Bone marrow aspirate smear:
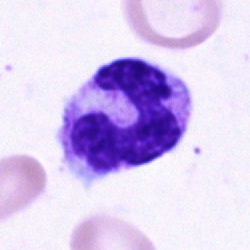 Q: What is shown here?
A: It is a neutrophil (segmented).